Bone marrow aspirate smear; cell of interest centered in the field.
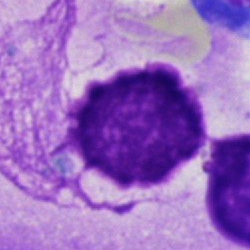
Morphology → artifact.